May-Grünwald-Giemsa/Pappenheim stain · bone marrow smear:
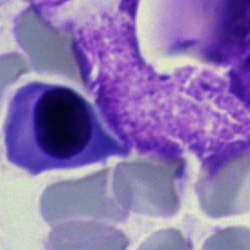
Specimen: bone marrow aspirate smear.
Morphological class: erythroblast.
Lineage: erythroid.